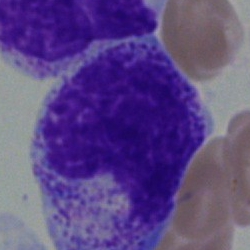Q: What is the morphological classification of this cell?
A: A myelocyte.